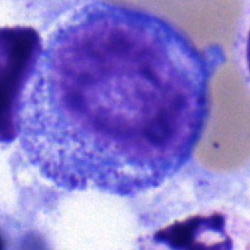

Q: Identify the cell.
A: It is a promyelocyte.